Bone marrow smear.
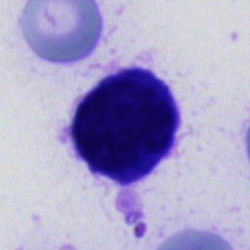
Unidentifiable cell.